Bone marrow smear.
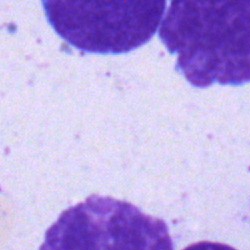Specimen: bone marrow smear.
Morphological class: blast.